Bone marrow aspirate smear
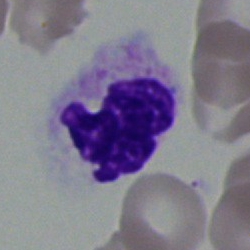

Specimen: bone marrow smear.
Morphological class: neutrophil (segmented).
Lineage: myeloid.